Bone marrow aspirate smear.
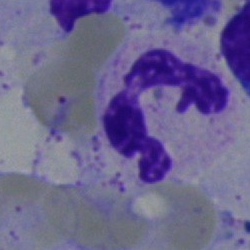Specimen: bone marrow aspirate smear.
Cell: polymorphonuclear neutrophil.